Bone marrow aspirate smear — 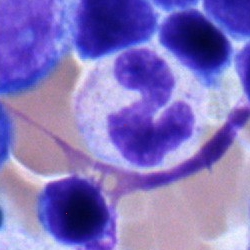

Classification — polymorphonuclear neutrophil.